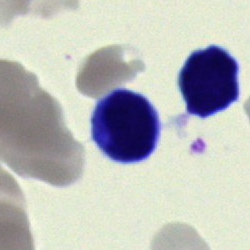Cell type: lymphocyte.